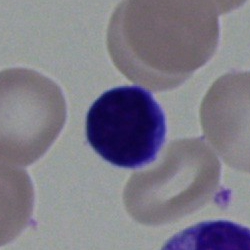

Morphology → lymphocyte.